Single-cell crop · bone marrow smear · 250×250
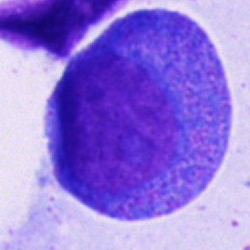

Q: What is the morphological classification of this cell?
A: It is a promyelocyte.